Bone marrow aspirate smear — 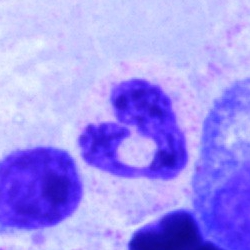{"cell_type": "polymorphonuclear neutrophil"}